Bone marrow aspirate smear; May-Grünwald-Giemsa/Pappenheim stain
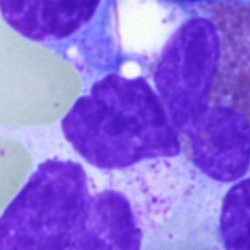 Q: What is shown here?
A: Artifact.